May-Grünwald-Giemsa stain. Bone marrow smear:
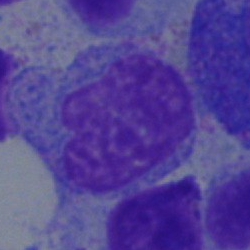 Q: What cell is this?
A: A monocyte.